Bone marrow smear:
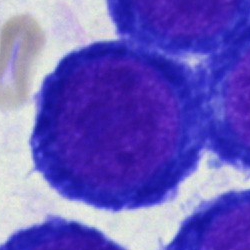Morphological class: proerythroblast.